Bone marrow smear; 250×250 px: 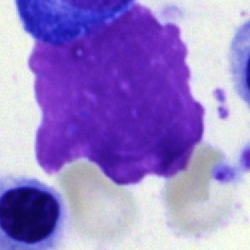

The cell shown is an artefact.